Bone marrow smear — 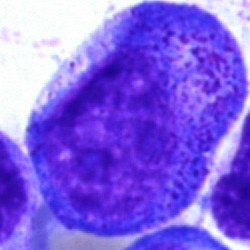 This is a promyelocyte.